Single-cell crop. Bone marrow aspirate smear — 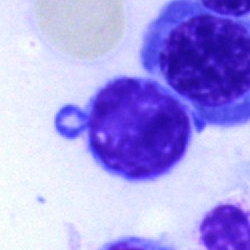
This is a lymphocyte.